Field centered on one cell; bone marrow aspirate smear
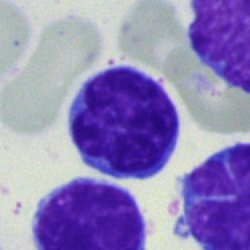

Cell type: lymphocyte.